Single-cell crop; bone marrow aspirate smear:
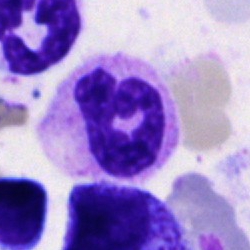

The classification is segmented neutrophil.